Bone marrow smear · field centered on one cell — 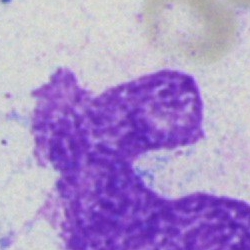The cell shown is an artifact.